Brightfield microscopy, 40× oil immersion · bone marrow aspirate smear · May-Grünwald-Giemsa stain
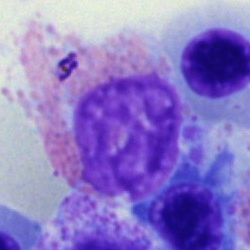Morphological class = eosinophilic granulocyte.